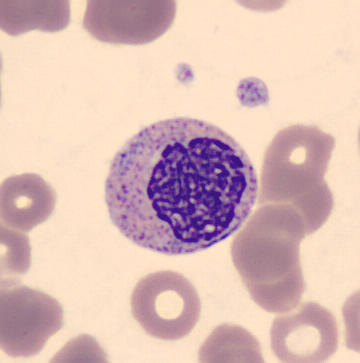
Cell at the center identified as a metamyelocyte.